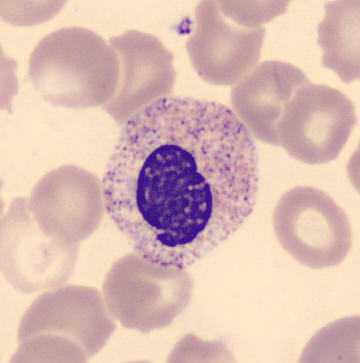

Q: What is this?
A: Polymorphonuclear neutrophil.